Bone marrow aspirate smear: 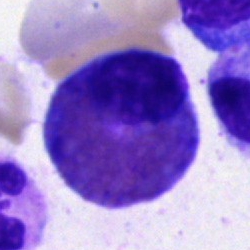Cell at the center identified as an eosinophilic granulocyte.